Bone marrow aspirate smear · cell of interest centered in the field · 250 by 250 pixels — 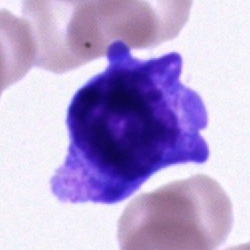

{"cell_type": "unidentifiable cell"}